Bone marrow aspirate smear:
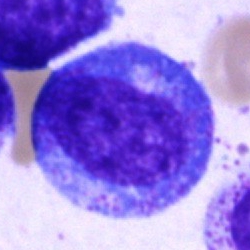

Q: What type of cell is this?
A: This is a progranulocyte.